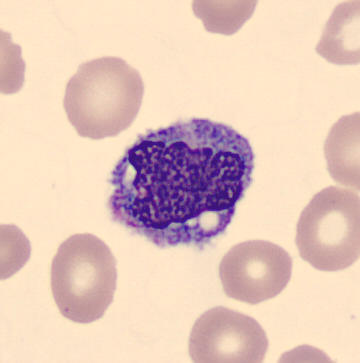 Single-cell crop from a peripheral blood smear: monocyte.